250×250 px. MGG-stained. Bone marrow smear.
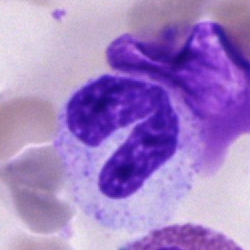

{"cell_type": "polymorphonuclear neutrophil", "lineage": "myeloid"}